Bone marrow aspirate smear
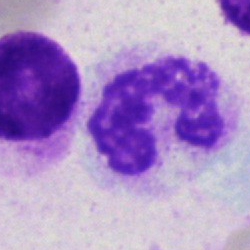

Morphology consistent with a segmented neutrophil.